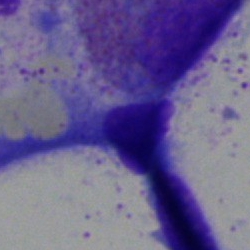

The classification is artefact.